Bone marrow aspirate smear.
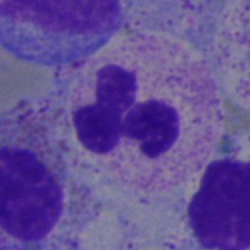

This is a polymorphonuclear neutrophil.